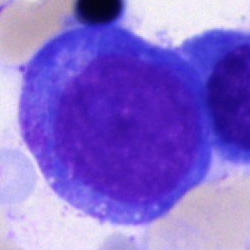 Cell = progranulocyte.